May-Grünwald-Giemsa/Pappenheim stain. Bone marrow aspirate smear — 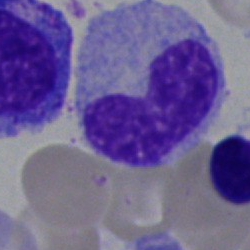 Morphological class: band-form neutrophil.